MGG-stained. Bone marrow smear.
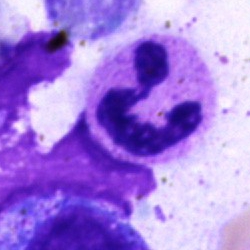Cell type = neutrophil (segmented).